May-Grünwald-Giemsa stain. Bone marrow smear:
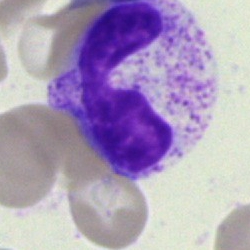Neutrophil (segmented).